Image size 250×250; bone marrow aspirate smear — 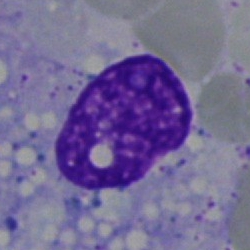

Q: What is shown here?
A: It is an artefact.